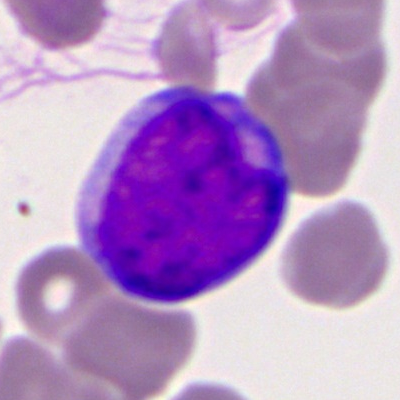 Impression → myeloblast.